Bone marrow smear.
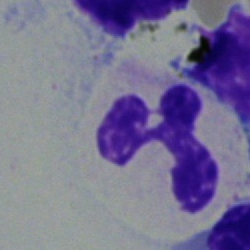
Morphology consistent with a polymorphonuclear neutrophil.